Bone marrow smear:
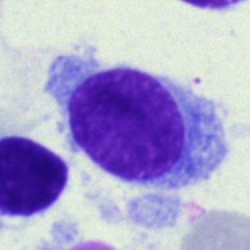
The classification is hairy cell.